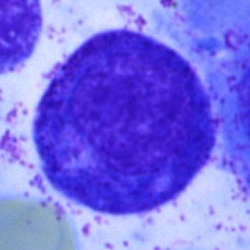 Cell — promyelocyte.